250×250 px. Bone marrow smear.
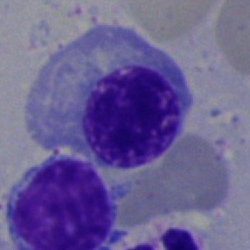 This is a nucleated red cell.